Cell of interest centered in the field. 250×250 px. Bone marrow smear: 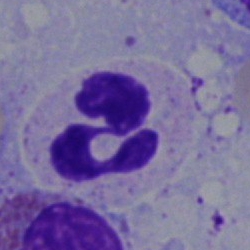 Neutrophil (segmented).